Bone marrow aspirate smear · May-Grünwald-Giemsa stain · 250 by 250 pixels — 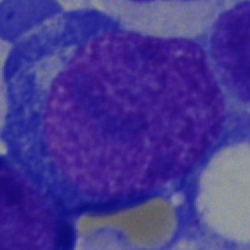
Cell type — proerythroblast.